Bone marrow aspirate smear · 40× objective, oil immersion.
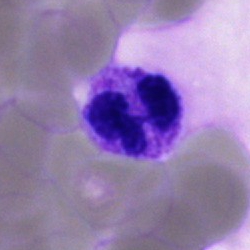Q: What is the morphological classification of this cell?
A: A polymorphonuclear neutrophil.